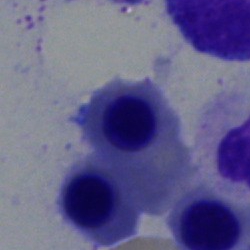The cell is nucleated red cell.